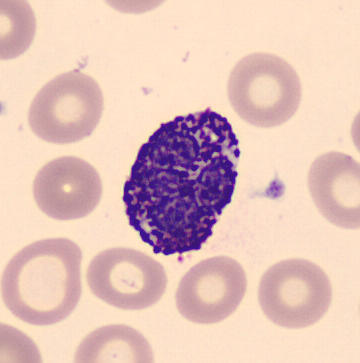Cell = basophilic granulocyte.